Bone marrow smear.
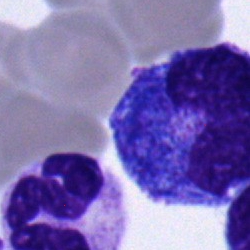Classification — monocyte.